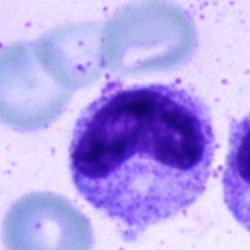Bone marrow aspirate smear, cell at the center — metamyelocyte.